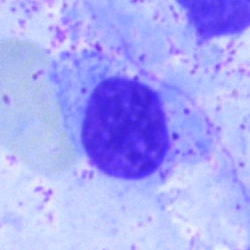 An artifact.